Bone marrow aspirate smear.
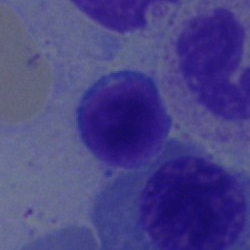

A lymphocyte.